Bone marrow aspirate smear.
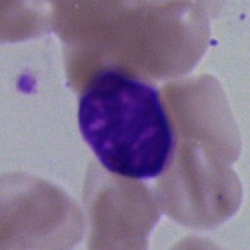

Cell — artefact.